Bone marrow aspirate smear
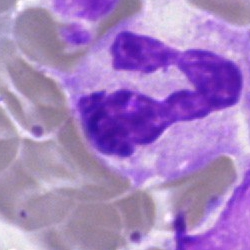 Cell type = segmented neutrophil.